Bone marrow aspirate smear · 250 by 250 pixels.
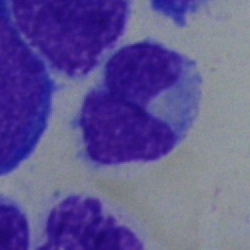

Morphology — monocyte.